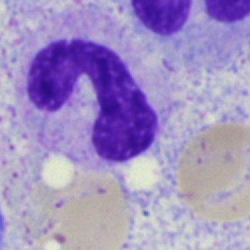

Specimen: bone marrow aspirate smear.
Cell: band-form neutrophil.
Lineage: myeloid.